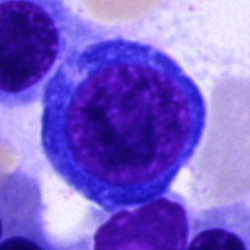
Morphology consistent with a nucleated red cell.